Peripheral blood smear.
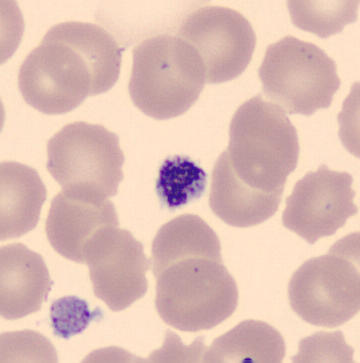

Q: What is this?
A: It is a thrombocyte.